Bone marrow smear — 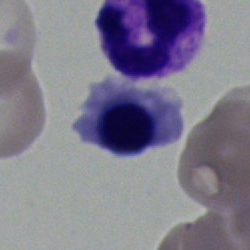

Cell type = erythroblast.